Bone marrow smear; May-Grünwald-Giemsa/Pappenheim stain:
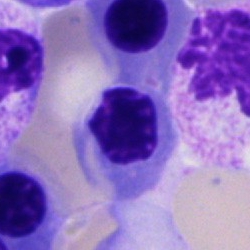Cell at the center identified as a normoblast.